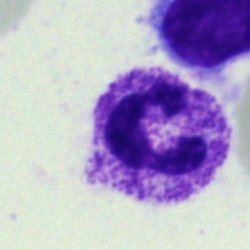 This is a polymorphonuclear neutrophil.